Bone marrow aspirate smear
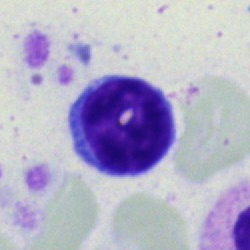Q: What type of cell is this?
A: A lymphocyte.